Bone marrow smear — 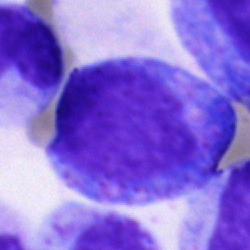 Cell: progranulocyte.